Bone marrow smear · May-Grünwald-Giemsa stain: 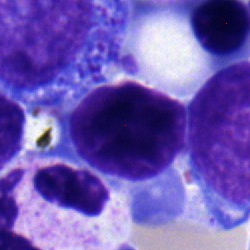 Impression — nucleated red cell.